Bone marrow aspirate smear. Brightfield microscopy, 40× oil immersion. Cropped around one cell: 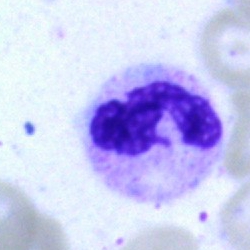

This is a segmented neutrophil.